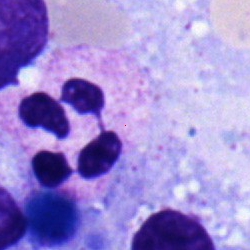

Q: What cell is this?
A: Segmented neutrophil.